Peripheral blood film — 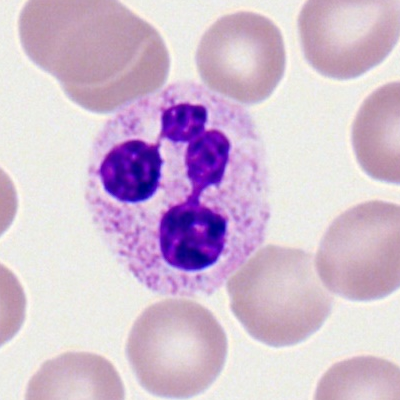
Classification: neutrophil (segmented).